Single-cell crop · bone marrow smear
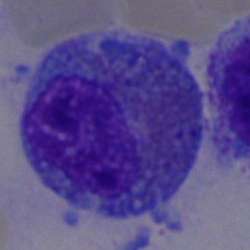
Specimen: bone marrow aspirate smear.
Cell type: eosinophil.